Bone marrow aspirate smear:
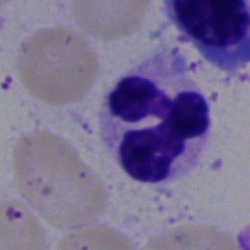
Q: What cell is this?
A: This is a neutrophil (segmented).